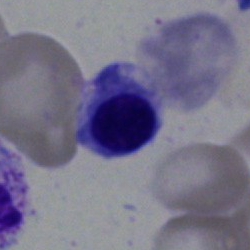 Showing a nucleated red blood cell.